Bone marrow smear; May-Grünwald-Giemsa stain: 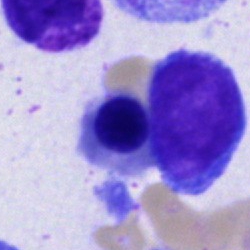

Cell type — nucleated red blood cell.